Bone marrow aspirate smear · brightfield, 40× oil-immersion objective.
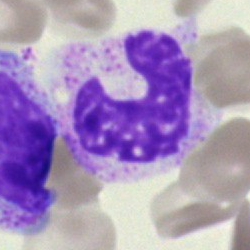

Cell at the center identified as a band-form neutrophil.